Bone marrow aspirate smear; cropped around one cell: 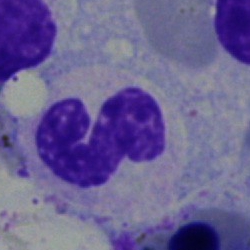
Specimen: bone marrow aspirate smear.
Cell: neutrophil (band).